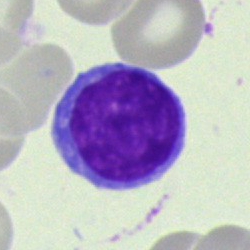Morphological class = lymphocyte.